Cell of interest centered in the field. Bone marrow smear. May-Grünwald-Giemsa stain — 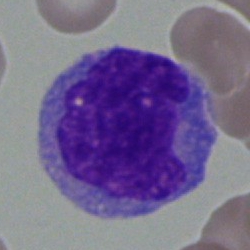
Morphology → monocyte.